Bone marrow smear — 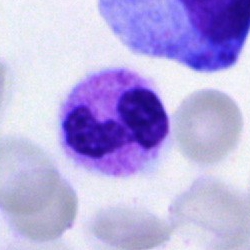

Impression — polymorphonuclear neutrophil.